May-Grünwald-Giemsa stain · bone marrow smear:
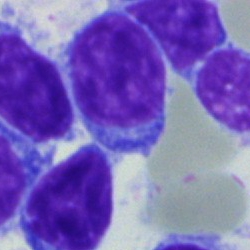 This is a lymphocyte.